Bone marrow smear
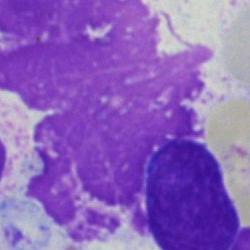Cell: artifact.